Pappenheim-stained · cropped around one cell · bone marrow aspirate smear.
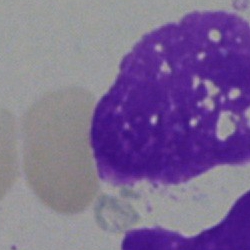Q: What is shown here?
A: Artifact.